Peripheral blood film.
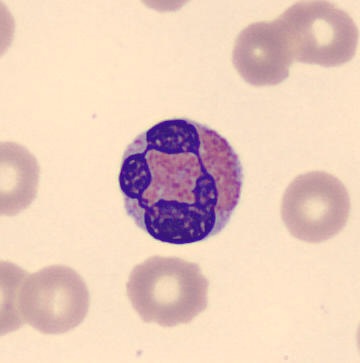

An eosinophilic granulocyte.